Bone marrow aspirate smear: 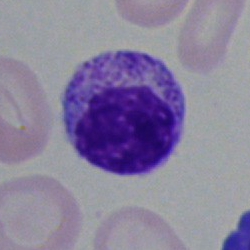Specimen: bone marrow aspirate smear.
Classification: myelocyte.
Lineage: myeloid.